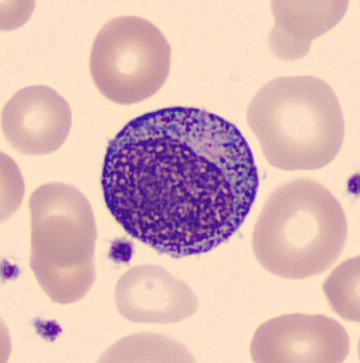
Preparation: CellaVision DM96 digital cell image · peripheral blood smear · field centered on one cell.
A promyelocyte.